Bone marrow aspirate smear. Brightfield, 40× oil-immersion objective:
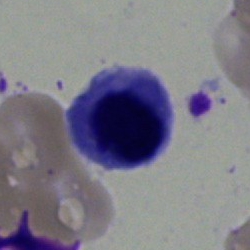

Specimen: bone marrow smear.
Cell: nucleated red blood cell.
Lineage: erythroid.